MGG-stained. Bone marrow aspirate smear.
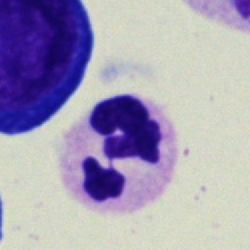
Cell — neutrophil (segmented).